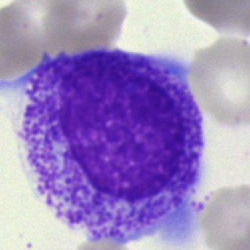

Cell at the center identified as a myelocyte.